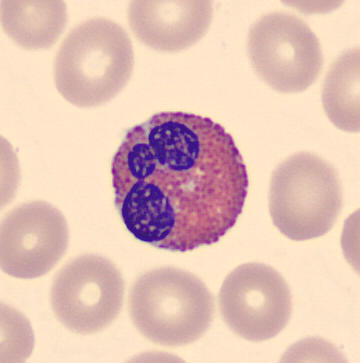

Eosinophilic granulocyte. Acquisition: Field centered on one cell. 360 by 363 pixels. Peripheral blood smear.